Cropped around one cell · bone marrow aspirate smear.
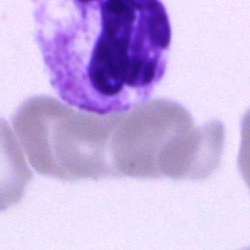Q: What cell is this?
A: This is a segmented neutrophil.